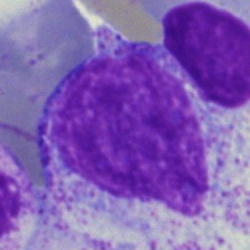

A promyelocyte on a bone marrow smear.